Image size 250×250 · bone marrow smear
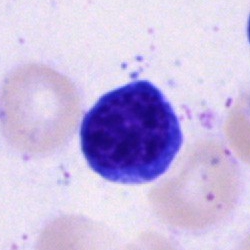 Morphology consistent with a lymphocyte.